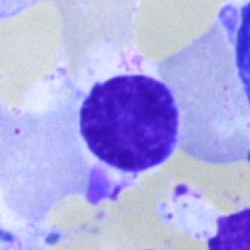
This is a lymphocyte.